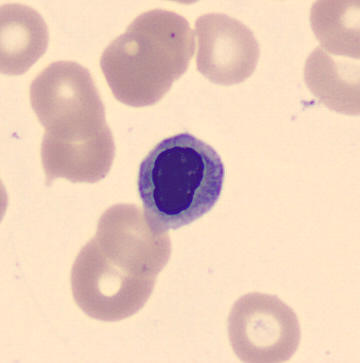

Peripheral blood smear showing an erythroblast.